Peripheral blood film
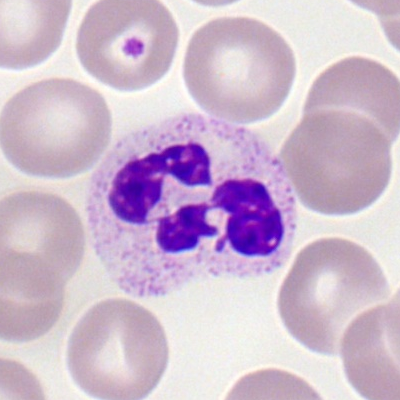
Cell type = neutrophil (segmented).